Bone marrow aspirate smear: 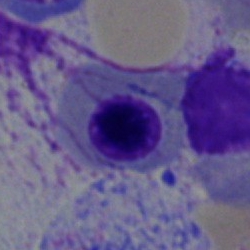Nucleated red cell.